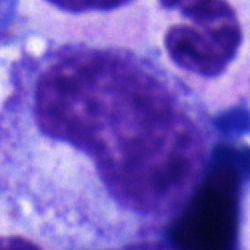
Cell type: metamyelocyte.